May-Grünwald-Giemsa/Pappenheim stain. Bone marrow aspirate smear: 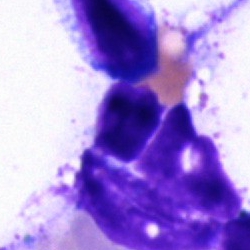The cell shown is an artifact.